Bone marrow aspirate smear. MGG-stained: 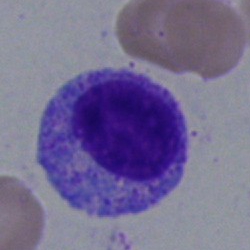

This is a myelocyte.